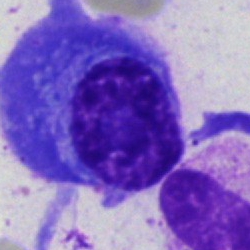Bone marrow smear showing a plasmacyte.